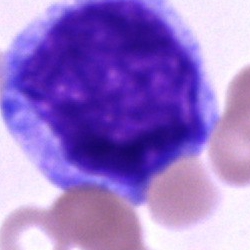

Cell type: blast.